Bone marrow smear; 250×250; MGG-stained.
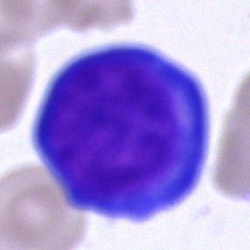

Morphology — proerythroblast.